Bone marrow aspirate smear — 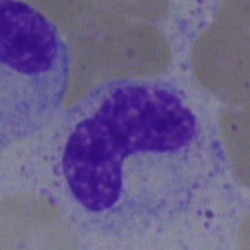 Morphological class — band-form neutrophil.